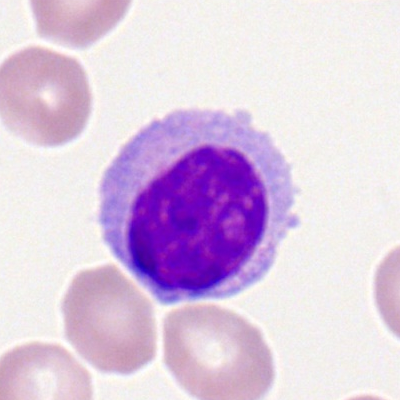 Q: What is the morphological classification of this cell?
A: Typical lymphocyte.